Field centered on one cell. Bone marrow smear — 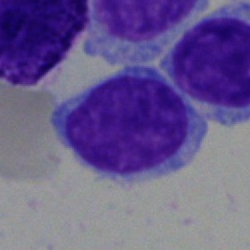

Q: Identify the cell.
A: Lymphocyte.